Peripheral blood smear · Romanowsky stain.
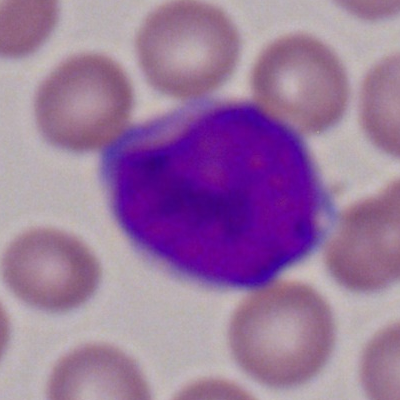Myeloblast.